Bone marrow smear
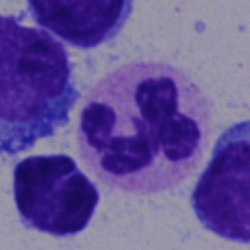 Morphology consistent with a segmented neutrophil.